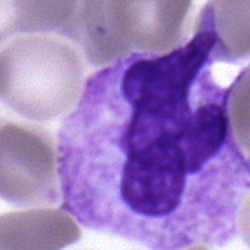

Bone marrow smear showing a polymorphonuclear neutrophil.